Bone marrow smear · May-Grünwald-Giemsa stain — 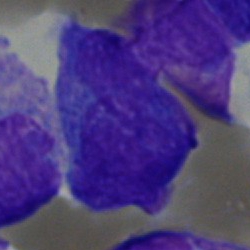
Cell type: blast cell.